Bone marrow aspirate smear
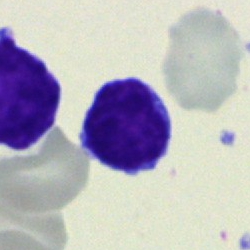 A lymphocyte.